Bone marrow aspirate smear:
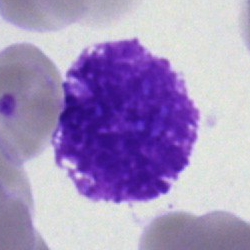

Cell type — artefact.